Bone marrow smear · 250×250 px — 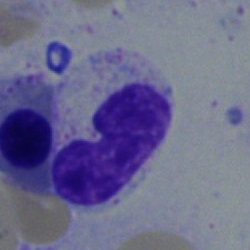The morphological class is stab cell.